Bone marrow smear: 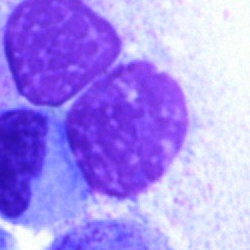Morphology — artefact.